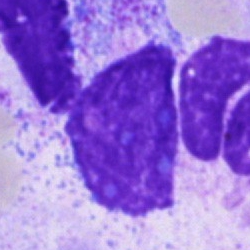
An artefact.